Bone marrow aspirate smear. Cell of interest centered in the field — 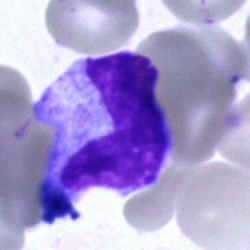{"cell_type": "stab cell", "lineage": "myeloid"}